Bone marrow smear: 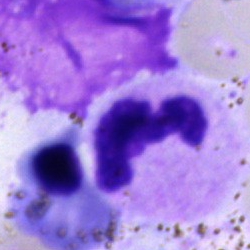

Specimen: bone marrow smear.
Classification: segmented neutrophil.